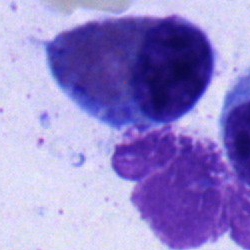Morphology consistent with an eosinophilic granulocyte.